Pappenheim-stained. Bone marrow aspirate smear.
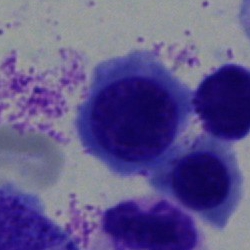

Morphological class — nucleated red blood cell.